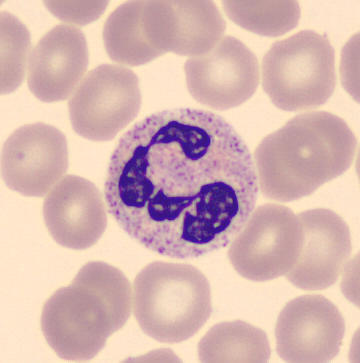Acquisition: May-Grünwald-Giemsa-stained.

Specimen: peripheral blood smear.
Cell type: segmented neutrophil.